Bone marrow aspirate smear: 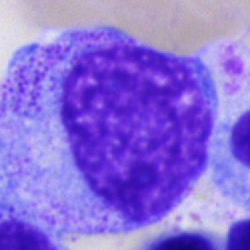
Q: What is shown here?
A: Progranulocyte.